Bone marrow aspirate smear.
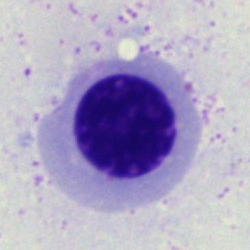

{"cell_type": "nucleated red blood cell"}